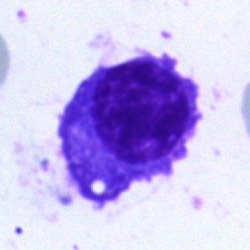
Morphology consistent with a plasma cell.